Image size 250×250; bone marrow aspirate smear:
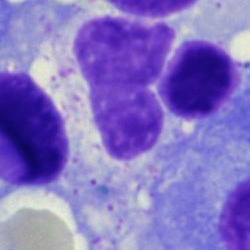

Morphology consistent with a metamyelocyte.